Bone marrow aspirate smear; brightfield, 40× oil-immersion objective; cell of interest centered in the field: 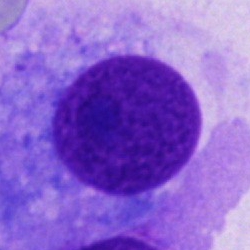

Morphological class — other cell type.